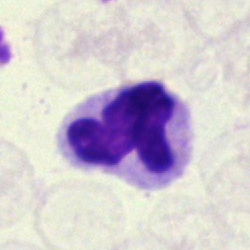
Q: What is the morphological classification of this cell?
A: It is a segmented neutrophil.